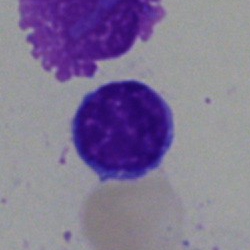

Morphology → lymphocyte.